Peripheral blood smear
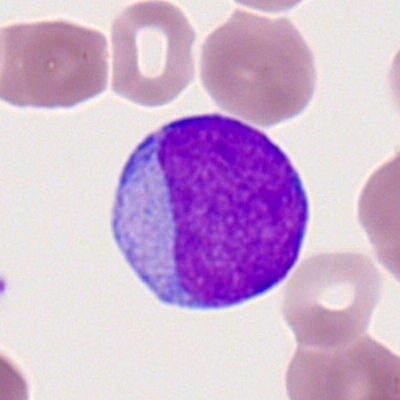 Cell at the center identified as a myeloid blast.